Bone marrow smear; brightfield, 40× oil-immersion objective:
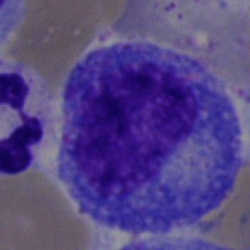

Q: Identify the cell.
A: A promyelocyte.